Bone marrow aspirate smear · 40× objective, oil immersion
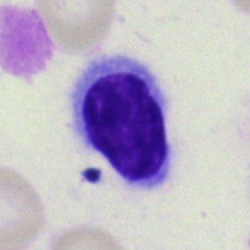
Specimen: bone marrow aspirate smear.
Classification: lymphocyte.
Lineage: lymphoid.